Bone marrow aspirate smear — 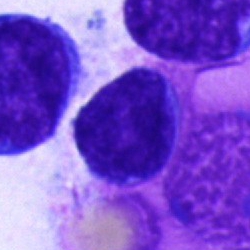 A blast.